May-Grünwald-Giemsa stain · bone marrow aspirate smear:
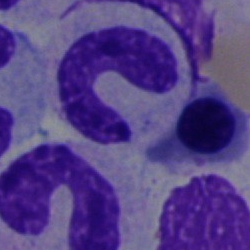

Specimen: bone marrow smear.
Classification: band neutrophil.
Lineage: myeloid.